Bone marrow aspirate smear — 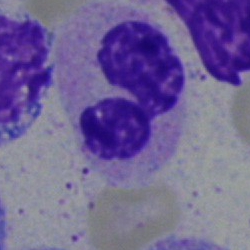 Cell type: segmented neutrophil.